Bone marrow smear:
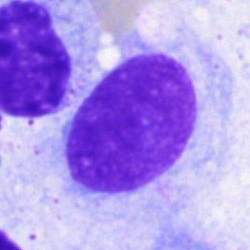

Impression — artefact.